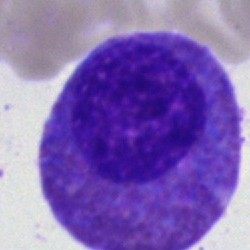
Morphology — promyelocyte.